Bone marrow aspirate smear · cell of interest centered in the field · 250 by 250 pixels: 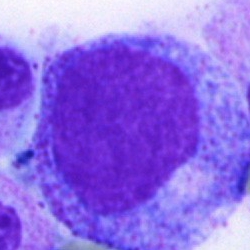The cell is progranulocyte.